Bone marrow smear
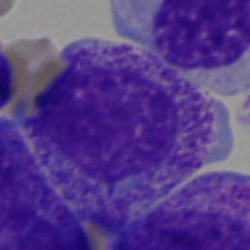{"cell_type": "myelocyte"}